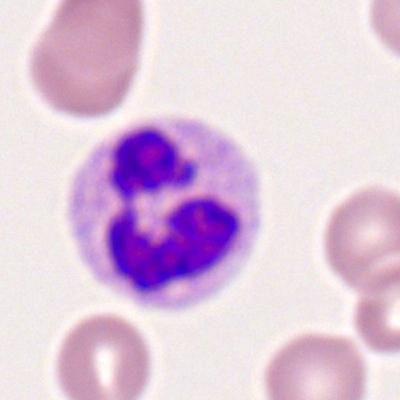A polymorphonuclear neutrophil.